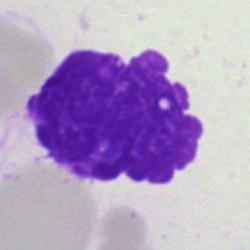 Q: What is shown here?
A: An artifact.